Field centered on one cell; bone marrow aspirate smear; 40× oil immersion — 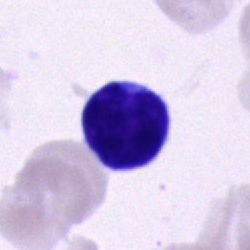 Lymphocyte.